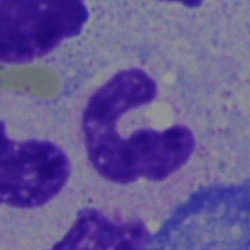 A segmented neutrophil.